Bone marrow aspirate smear. Cell of interest centered in the field:
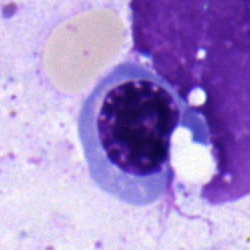 Q: Which cell type is shown here?
A: A nucleated red blood cell.